250×250; bone marrow aspirate smear; field centered on one cell
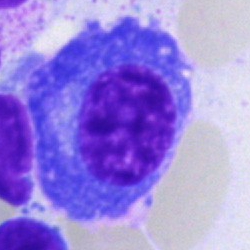This is a plasmacyte.